Bone marrow aspirate smear
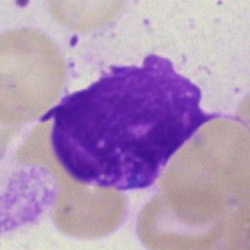 An artifact.